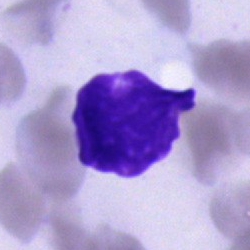
Morphological class = artifact.